40× oil immersion · May-Grünwald-Giemsa/Pappenheim stain · bone marrow smear — 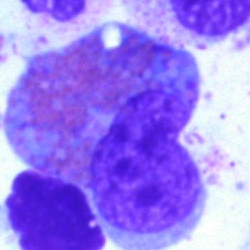
Morphological class = eosinophil.